Brightfield, 100× oil-immersion objective; peripheral blood smear: 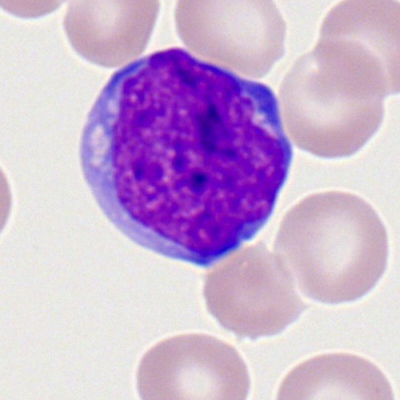
Q: Which cell type is shown here?
A: It is a myeloid blast.